Bone marrow smear. Cropped around one cell — 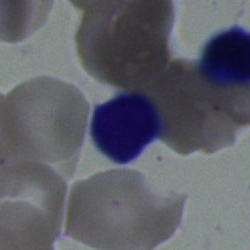 Impression — lymphocyte.